Brightfield microscopy, 40× oil immersion. Bone marrow aspirate smear.
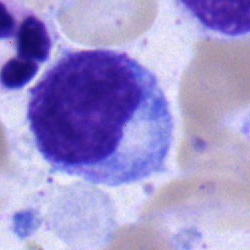 Morphology consistent with a myelocyte.